Bone marrow aspirate smear.
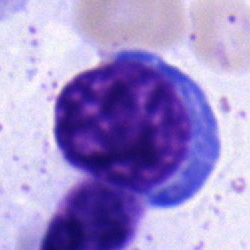

Nucleated red blood cell.